Cropped around one cell · bone marrow aspirate smear.
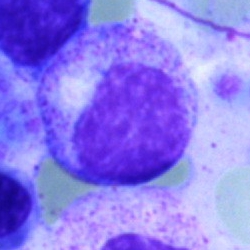The cell shown is a myelocyte.